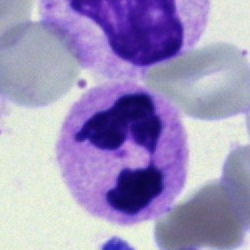

Cell type = polymorphonuclear neutrophil.